Bone marrow smear: 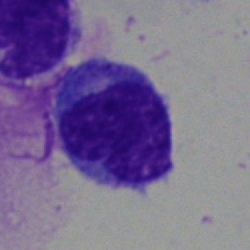 Specimen: bone marrow smear.
Morphological class: lymphocyte.
Lineage: lymphoid.